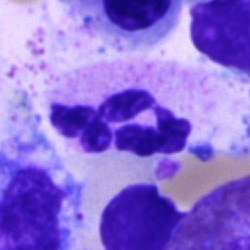Morphology → polymorphonuclear neutrophil.